100× oil immersion, 14.14 px/µm · peripheral blood smear · Romanowsky-stained:
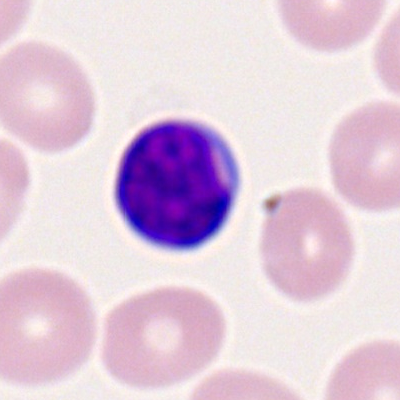

A lymphocyte.